Bone marrow smear
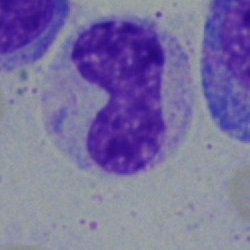 A neutrophil (band).